40× oil immersion · bone marrow aspirate smear: 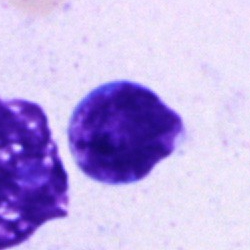Impression — lymphocyte.